Bone marrow smear: 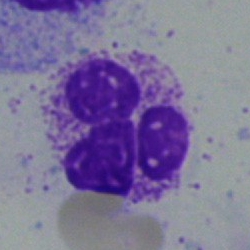
Cell type — polymorphonuclear neutrophil.